250 by 250 pixels · bone marrow smear
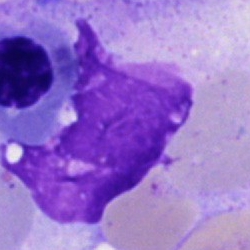{"cell_type": "artifact"}